Cell of interest centered in the field · bone marrow smear · 250×250:
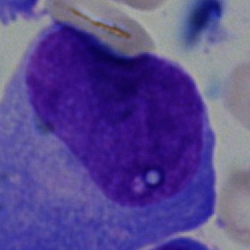
Showing a plasma cell.